40× objective, oil immersion; bone marrow smear
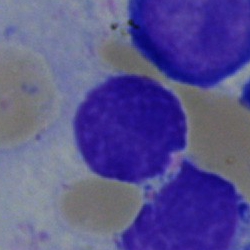

The morphological class is lymphocyte.